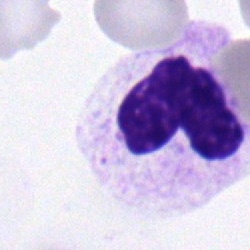 A band-form neutrophil on a bone marrow smear.